Bone marrow smear — 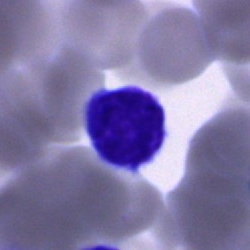
The cell shown is a lymphocyte.